40× oil immersion; bone marrow aspirate smear; cell of interest centered in the field
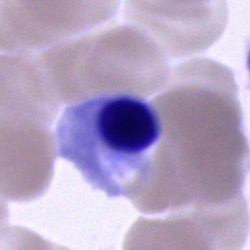Cell type — normoblast.